Peripheral blood smear; 400 by 400 pixels; field centered on one cell.
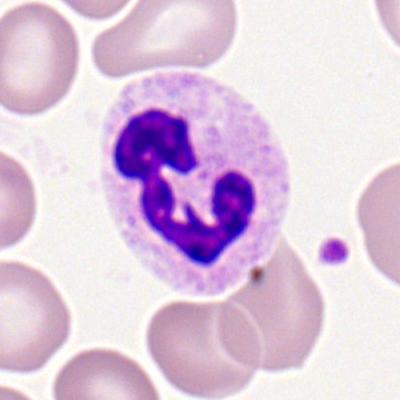

Q: What is shown here?
A: It is a segmented neutrophil.